Bone marrow aspirate smear.
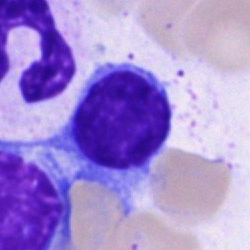

Morphology → lymphocyte.